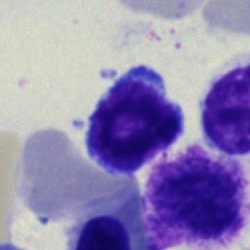 The morphological class is lymphocyte.